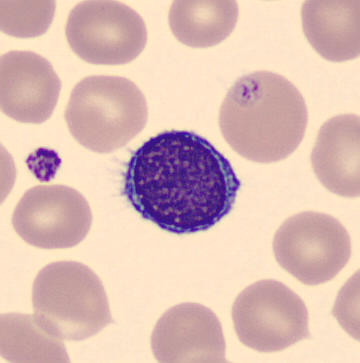Peripheral blood smear. Identified as a lymphocyte.